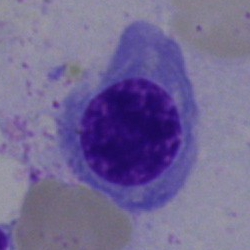Q: What cell is this?
A: This is a nucleated red blood cell.